Field centered on one cell. Bone marrow aspirate smear — 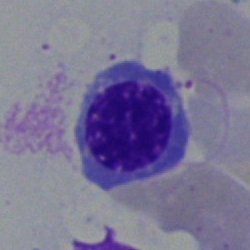A normoblast.